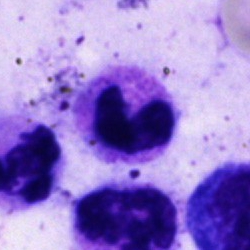
A polymorphonuclear neutrophil.